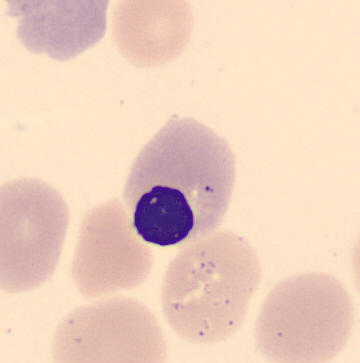

Cell: nucleated red cell.